Bone marrow aspirate smear.
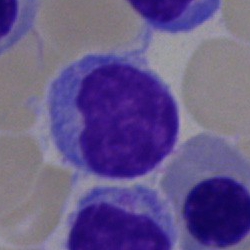
A lymphocyte.